Brightfield, 40× oil-immersion objective; May-Grünwald-Giemsa/Pappenheim stain; bone marrow aspirate smear.
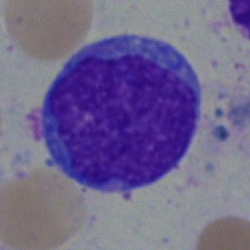Q: What type of cell is this?
A: Blast.